Bone marrow aspirate smear; May-Grünwald-Giemsa stain.
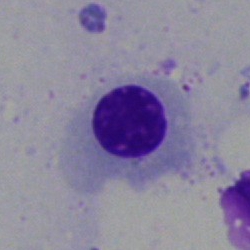 {"cell_type": "nucleated red cell"}